Peripheral blood smear.
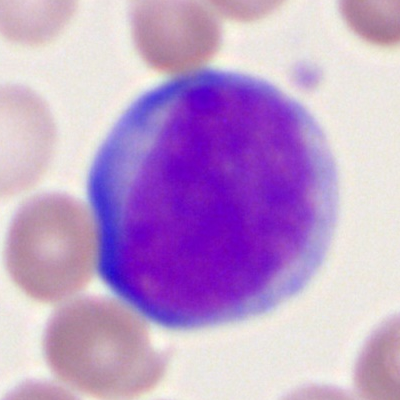
Morphology consistent with a myeloblast.